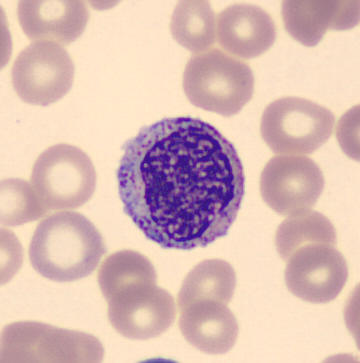

Preparation: 360×363 px · peripheral blood smear. Cell type — myelocyte.